Bone marrow smear · field centered on one cell · 40× oil immersion
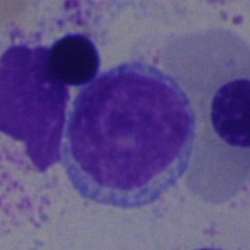
Q: What type of cell is this?
A: A lymphocyte.